Single-cell crop; bone marrow aspirate smear — 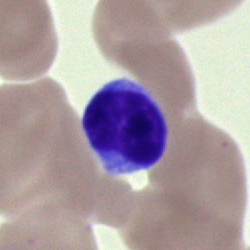 Cell type: lymphocyte.